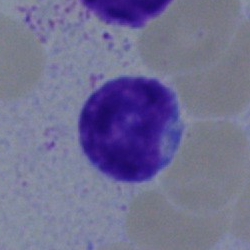

Cell = lymphocyte.